Peripheral blood smear.
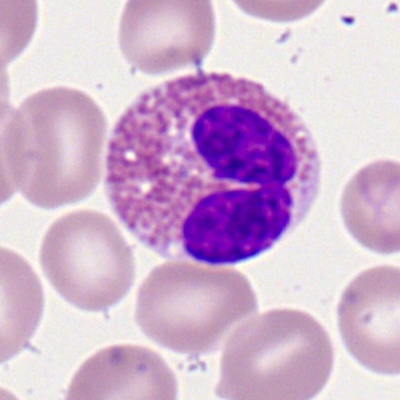
Cell at the center identified as an eosinophil.